Bone marrow smear:
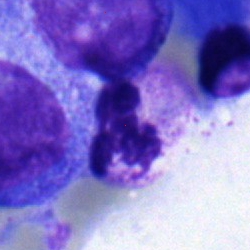 Morphology → neutrophil (segmented).